Pappenheim-stained. Bone marrow smear. 250×250 px
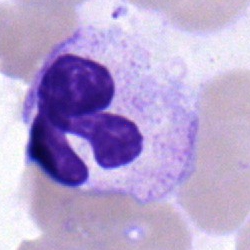

{"cell_type": "segmented neutrophil"}